Peripheral blood film. 100× objective, oil immersion. 400×400
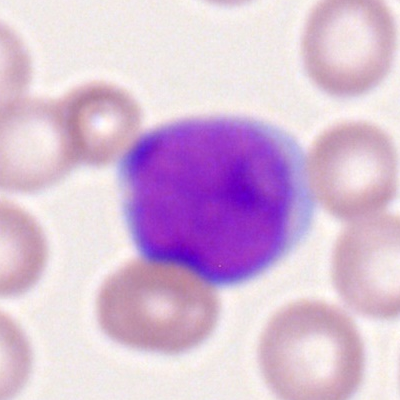 Morphology consistent with a segmented neutrophil.